Bone marrow aspirate smear
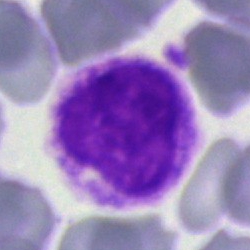Morphology — artefact.